Field centered on one cell. Bone marrow smear.
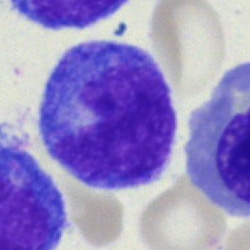 The cell shown is a monocyte.